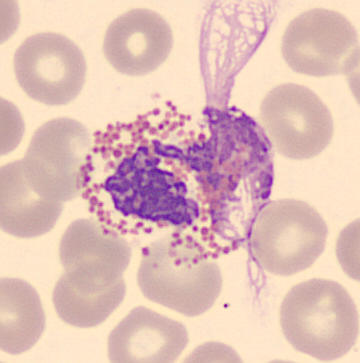 May Grünwald-Giemsa stain. Specimen: peripheral blood film.
Cell type: eosinophil.
Lineage: myeloid.